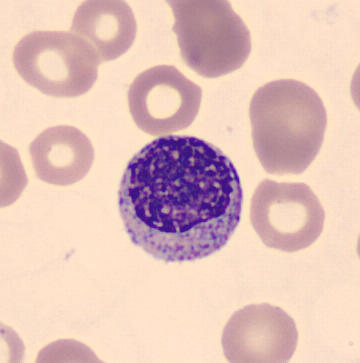 The cell shown is a myelocyte.